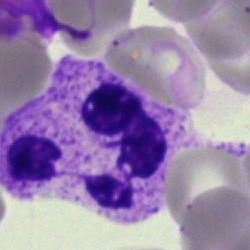
Specimen: bone marrow aspirate smear.
Classification: neutrophil (segmented).
Lineage: myeloid.